Bone marrow aspirate smear; cropped around one cell; Pappenheim-stained
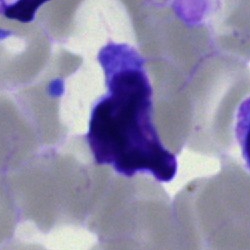 The cell is lymphocyte.